Bone marrow smear
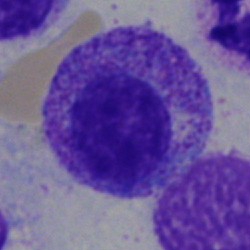 The cell shown is a myelocyte.